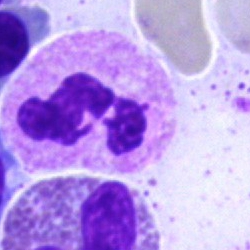

Cell: polymorphonuclear neutrophil.